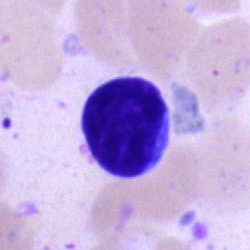Cell — lymphocyte.